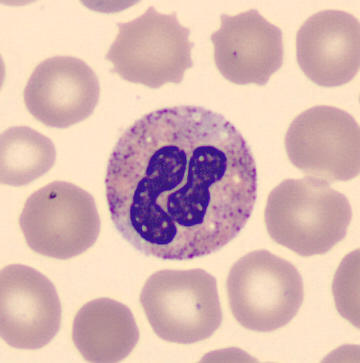Morphology → neutrophil (band).